Brightfield microscopy, 40× oil immersion · bone marrow aspirate smear — 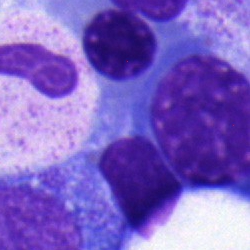 An erythroblast.